Bone marrow aspirate smear · MGG-stained — 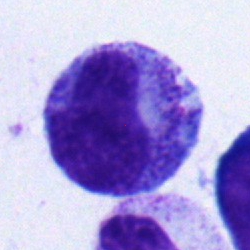
Cell at the center identified as a progranulocyte.